Bone marrow aspirate smear — 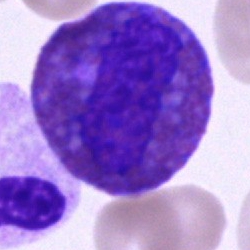
Cell at the center identified as an eosinophil.